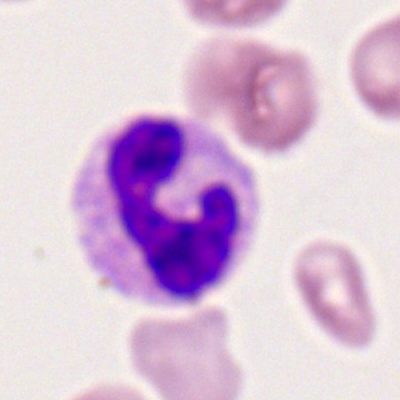 Specimen: peripheral blood film.
Cell: polymorphonuclear neutrophil.